Field centered on one cell. Brightfield microscopy, 40× oil immersion. Bone marrow aspirate smear:
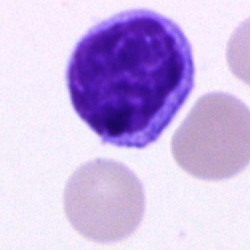
Impression — lymphocyte.